Bone marrow smear: 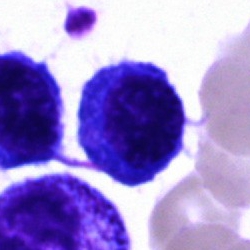

Morphological class = nucleated red cell.